250×250 px. Field centered on one cell. Bone marrow aspirate smear: 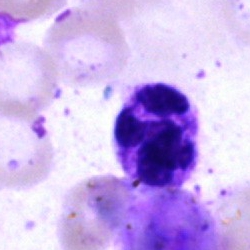 Morphological class = neutrophil (segmented).